Bone marrow smear.
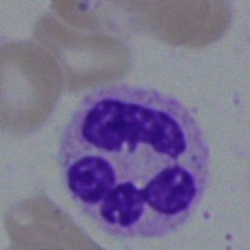 Cell — polymorphonuclear neutrophil.